Bone marrow smear.
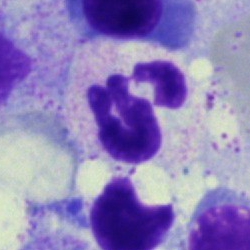Cell — polymorphonuclear neutrophil.